Cell of interest centered in the field · 40× objective, oil immersion · bone marrow smear: 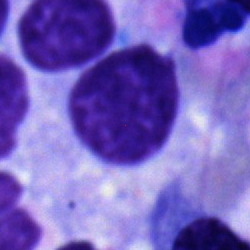

The cell type is lymphocyte.